Bone marrow smear; Pappenheim-stained
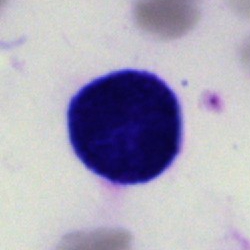 Q: What is shown here?
A: An artifact.